Bone marrow smear: 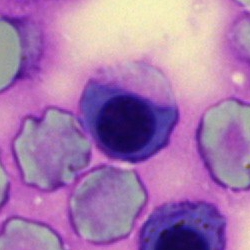 Q: Identify the cell.
A: This is a nucleated red blood cell.